Bone marrow smear
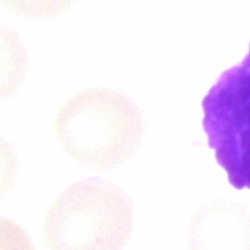 Morphology consistent with an artefact.